Bone marrow smear:
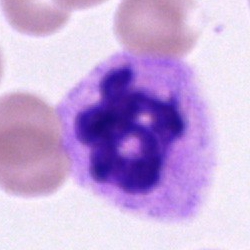

Classification: neutrophil (segmented).